40× oil immersion; bone marrow aspirate smear — 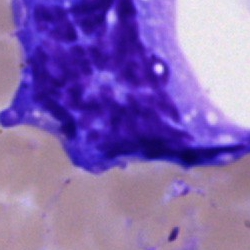 Cell at the center identified as an artifact.